Bone marrow smear — 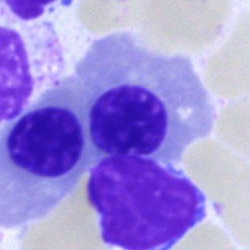 Specimen: bone marrow aspirate smear.
Classification: nucleated red cell.
Lineage: erythroid.